Bone marrow aspirate smear — 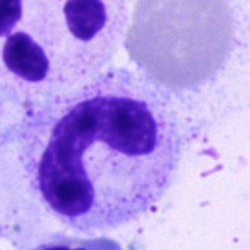

{"cell_type": "stab cell", "lineage": "myeloid"}